250 by 250 pixels. 40× oil immersion. Bone marrow aspirate smear:
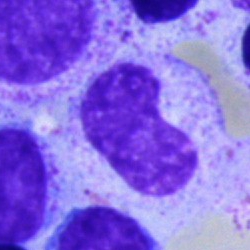
Morphology consistent with a stab cell.